Bone marrow aspirate smear · Pappenheim-stained — 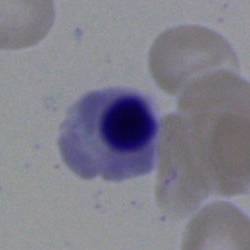Q: What type of cell is this?
A: It is a nucleated red cell.